Bone marrow smear:
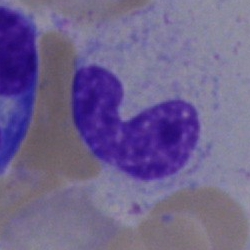
{"cell_type": "band-form neutrophil", "lineage": "myeloid"}